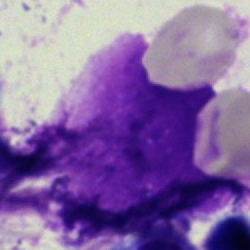 Q: What is shown here?
A: It is an artifact.